Bone marrow smear — 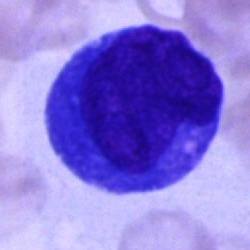
Morphology consistent with a blast cell.